Romanowsky stain. Peripheral blood film — 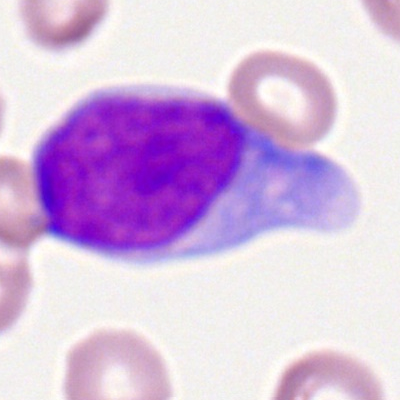

Cell at the center identified as a myeloblast.